Bone marrow aspirate smear — 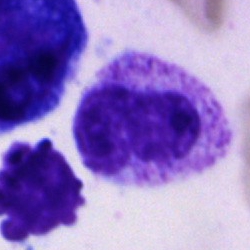 Morphology consistent with a neutrophil (band).